Bone marrow aspirate smear; single-cell crop; brightfield, 40× oil-immersion objective
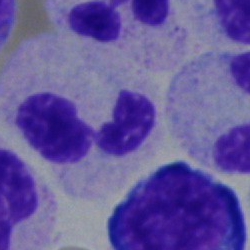Q: Identify the cell.
A: Neutrophil (segmented).